MGG-stained · bone marrow aspirate smear — 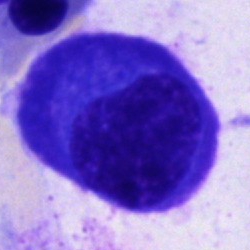Specimen: bone marrow aspirate smear.
Morphological class: plasma cell.